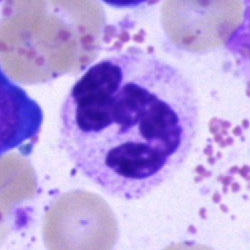The morphological class is neutrophil (segmented).